Bone marrow smear.
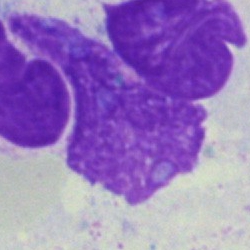 Impression — artifact.